May-Grünwald-Giemsa/Pappenheim stain. Bone marrow aspirate smear.
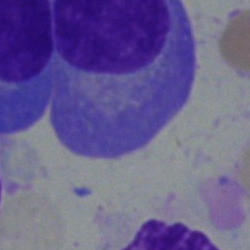 The morphological class is plasma cell.